40× objective, oil immersion; bone marrow aspirate smear:
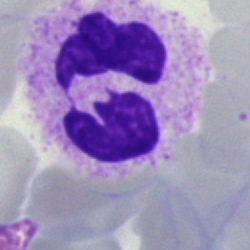
The cell shown is a segmented neutrophil.